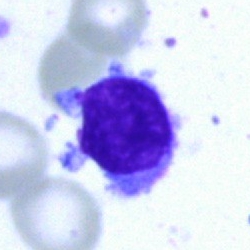
Morphological class = lymphocyte.